Cell of interest centered in the field; bone marrow aspirate smear: 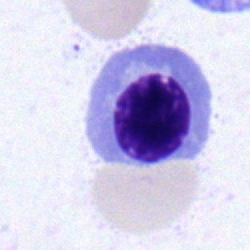
Cell = normoblast.